Bone marrow aspirate smear; 250 by 250 pixels.
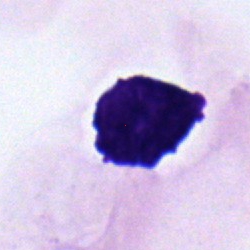
Cell type = lymphocyte.